Image size 250×250; bone marrow aspirate smear
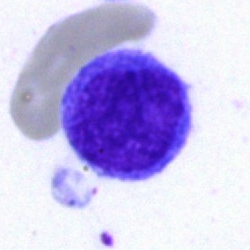 Q: What cell is this?
A: It is a lymphocyte.